Bone marrow smear.
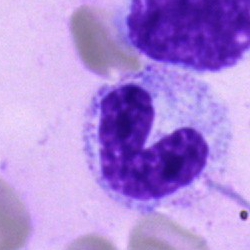Morphological class = stab cell.